40× oil immersion. Bone marrow smear.
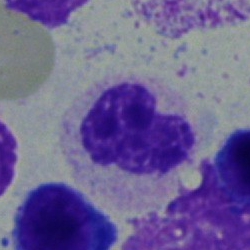
The classification is polymorphonuclear neutrophil.